Bone marrow aspirate smear.
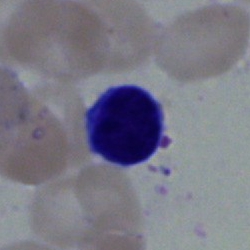
Specimen: bone marrow smear.
Classification: lymphocyte.
Lineage: lymphoid.